Pappenheim-stained. Bone marrow aspirate smear:
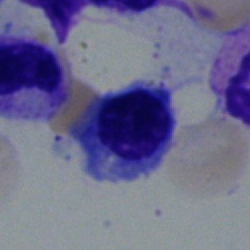Showing a nucleated red cell.